Bone marrow aspirate smear: 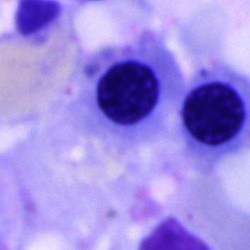
Specimen: bone marrow smear.
Cell type: nucleated red cell.